Bone marrow aspirate smear — 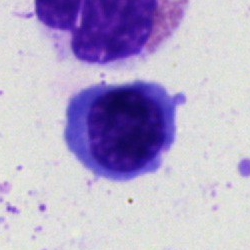Cell type — nucleated red blood cell.